Bone marrow aspirate smear; MGG-stained; cropped around one cell
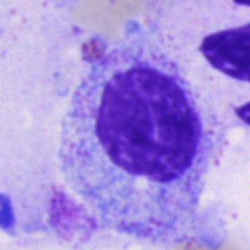Cell — myelocyte.